May-Grünwald-Giemsa/Pappenheim stain. Bone marrow smear.
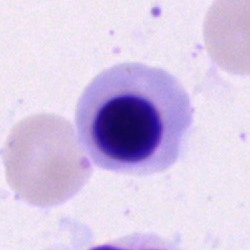
Classification = nucleated red blood cell.